Bone marrow aspirate smear:
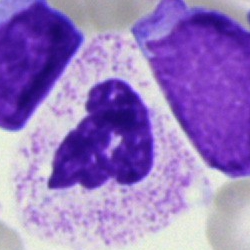
Q: What cell is this?
A: A neutrophil (segmented).